Bone marrow aspirate smear.
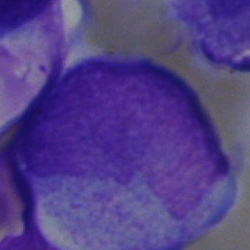Cell at the center identified as a promyelocyte.